250×250 · bone marrow smear.
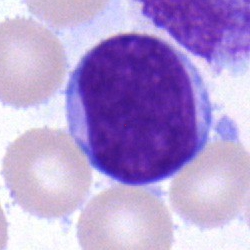

Classification — blast.